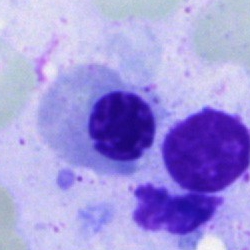 Erythroblast.